250×250 px · bone marrow aspirate smear: 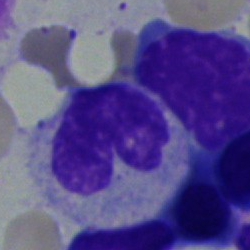 This is a neutrophil (band).